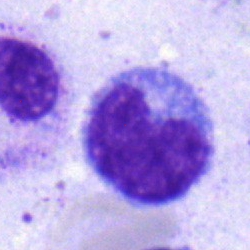Bone marrow smear showing a metamyelocyte.